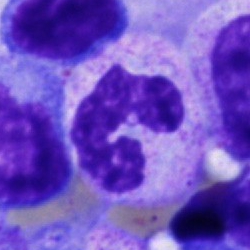 Morphology — segmented neutrophil.